Peripheral blood smear
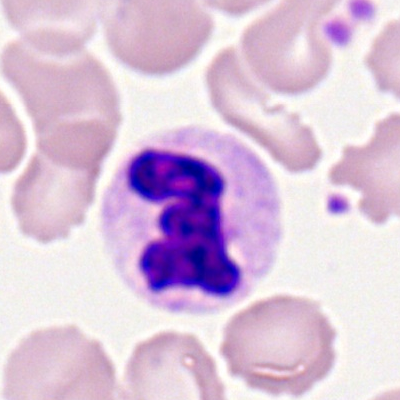 Impression — neutrophil (segmented).